250 by 250 pixels · bone marrow smear
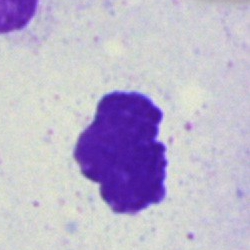Morphological class = artefact.